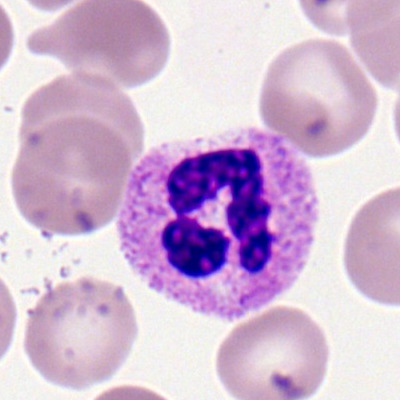

{"cell_type": "segmented neutrophil"}